40× objective, oil immersion; cell of interest centered in the field; bone marrow aspirate smear — 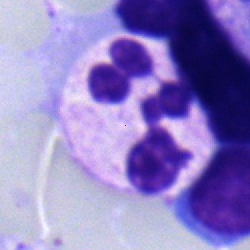
Morphology — polymorphonuclear neutrophil.